Bone marrow smear: 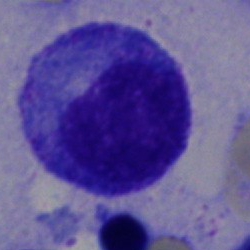 Specimen: bone marrow smear.
Classification: promyelocyte.
Lineage: myeloid.